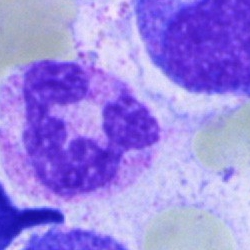 Cell at the center identified as a segmented neutrophil.